Pappenheim-stained. Bone marrow smear: 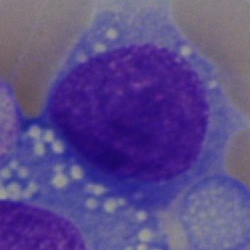Showing a blast.